Bone marrow smear · single-cell crop · brightfield, 40× oil-immersion objective — 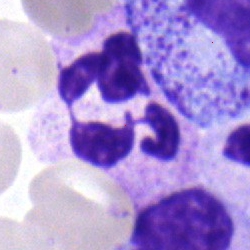This is a neutrophil (segmented).